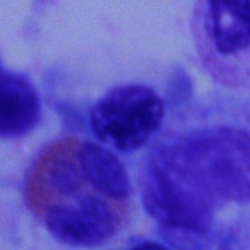
Morphology — eosinophilic granulocyte.